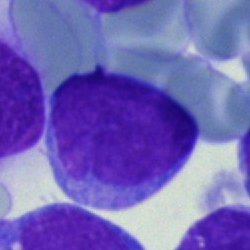Blast.